250×250 px. Bone marrow aspirate smear. Pappenheim-stained.
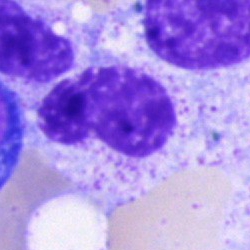
Specimen: bone marrow aspirate smear.
Classification: metamyelocyte.
Lineage: myeloid.